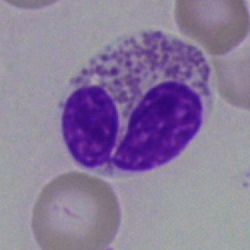Impression → eosinophil.